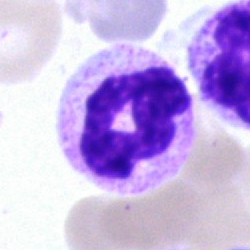 Cell type: neutrophil (segmented).